Bone marrow aspirate smear
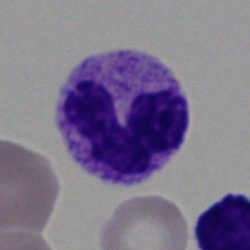Morphology consistent with a polymorphonuclear neutrophil.